Bone marrow aspirate smear
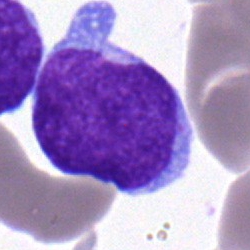 The cell shown is a blast.